40× oil immersion. Image size 250×250. Bone marrow aspirate smear:
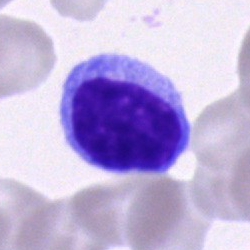
Cell type: lymphocyte.